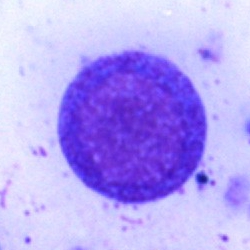
Cell at the center identified as a progranulocyte.